Bone marrow smear.
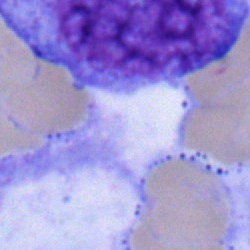

Q: What type of cell is this?
A: Myelocyte.